Bone marrow aspirate smear: 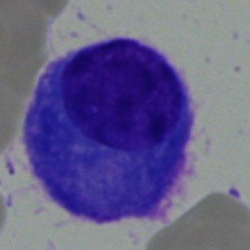 Showing a plasma cell.